Bone marrow aspirate smear — 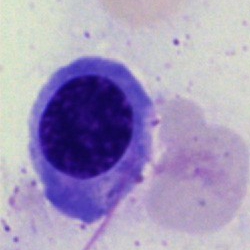
Q: Which cell type is shown here?
A: A nucleated red cell.